Pappenheim-stained. 40× objective, oil immersion. Bone marrow smear.
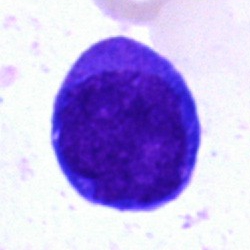
Specimen: bone marrow smear.
Cell type: blast cell.